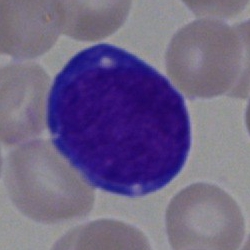Blast.